Bone marrow smear — 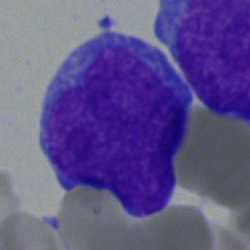
A blast.